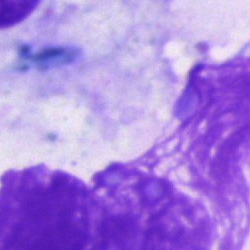 {"cell_type": "artifact"}